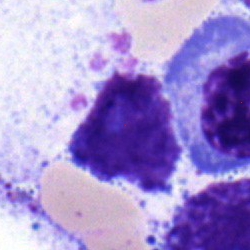

Q: What cell is this?
A: Lymphocyte.